Bone marrow smear · 250 by 250 pixels
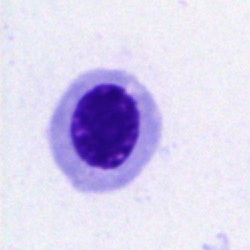
Q: Which cell type is shown here?
A: This is a nucleated red blood cell.